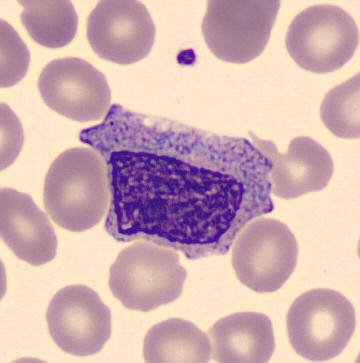
Specimen: peripheral blood film.
Cell type: myelocyte.